Bone marrow aspirate smear — 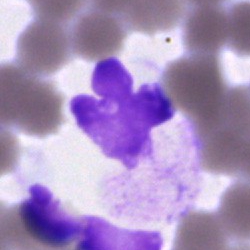

This is an artefact.